100× oil immersion, 14.14 px/µm. Peripheral blood smear.
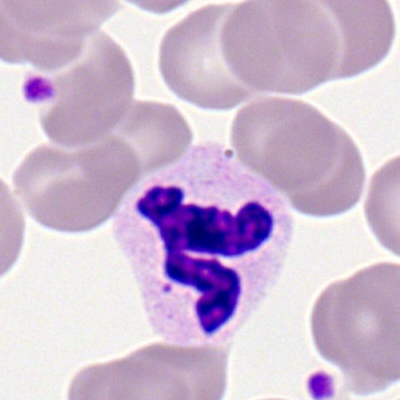

The cell type is neutrophil (segmented).